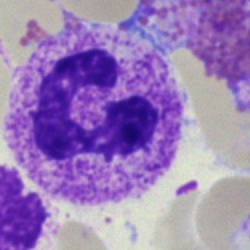A segmented neutrophil.